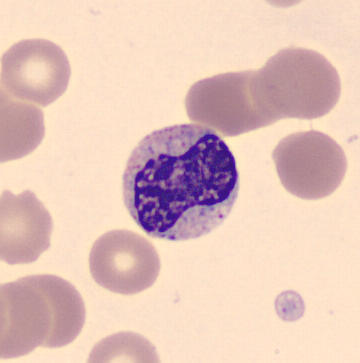

Image: MGG-stained; 360 by 363 pixels; peripheral blood film. Q: What is this?
A: This is a metamyelocyte.